Peripheral blood smear. Romanowsky-stained — 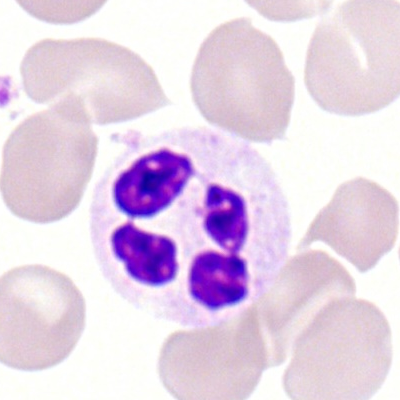Q: What type of cell is this?
A: Polymorphonuclear neutrophil.